Bone marrow aspirate smear.
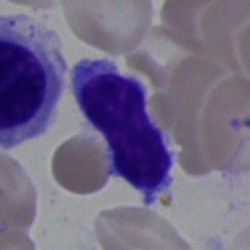
A lymphocyte.